Bone marrow smear — 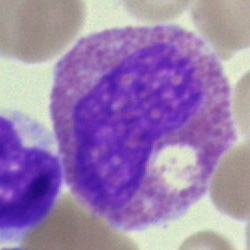Cell at the center identified as an eosinophilic granulocyte.